Bone marrow smear. Pappenheim-stained. Brightfield microscopy, 40× oil immersion: 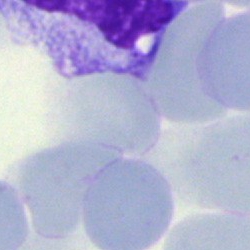
This is an artefact.